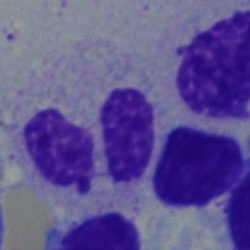

Showing a neutrophil (segmented).